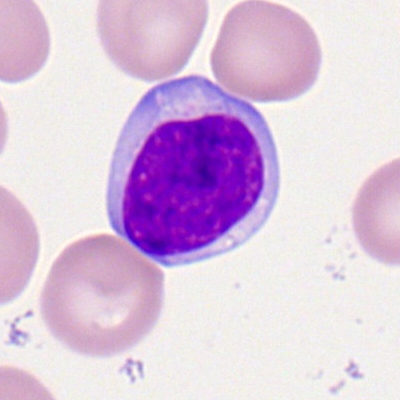
Single-cell crop from a peripheral blood smear: lymphocyte.